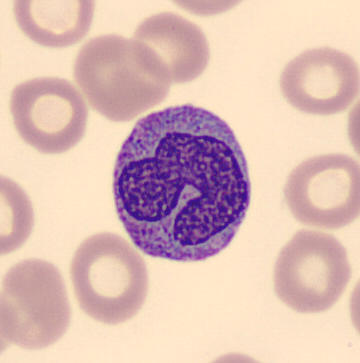

Morphological class — monocyte.
May Grünwald-Giemsa stain. Peripheral blood smear.